Cell of interest centered in the field; bone marrow aspirate smear: 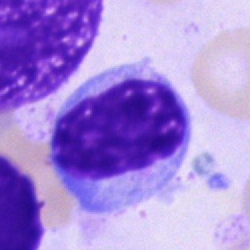 Morphological class = lymphocyte.